Bone marrow smear. Field centered on one cell:
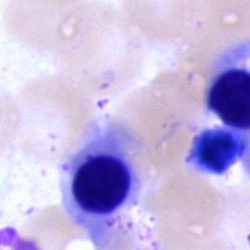Morphological class — normoblast.